Bone marrow smear.
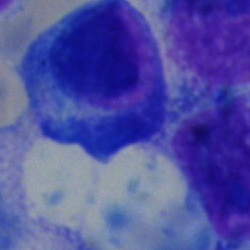
Morphology — plasmacyte.